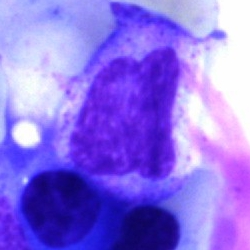
Classification — artifact.